Bone marrow smear
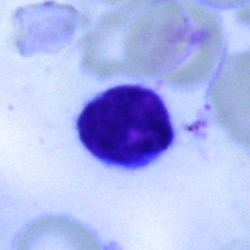
Showing a lymphocyte.